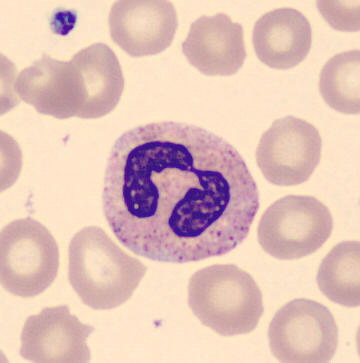 This is a segmented neutrophil.